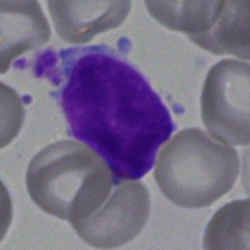 Cell at the center identified as a lymphocyte.